Bone marrow aspirate smear — 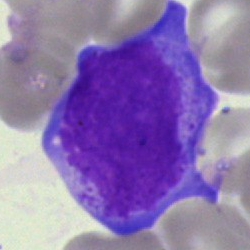
Morphology — blast.